Pappenheim-stained; bone marrow smear; 250×250:
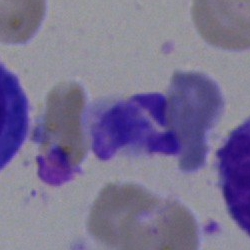

Morphology — artefact.